Bone marrow smear. Cell of interest centered in the field:
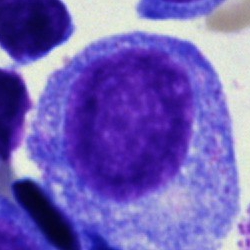{"cell_type": "promyelocyte"}